400 by 400 pixels · peripheral blood film · field centered on one cell: 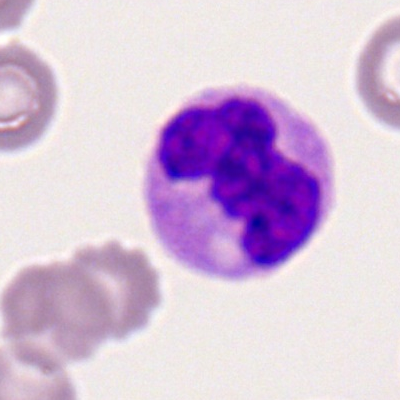

Q: What cell is this?
A: Polymorphonuclear neutrophil.